Bone marrow smear: 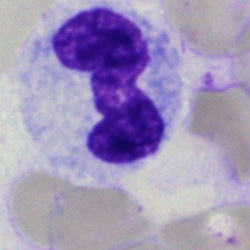Morphology — band neutrophil.